MGG-stained; brightfield, 40× oil-immersion objective; bone marrow smear:
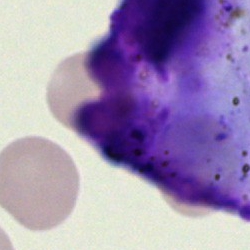Cell type: artifact.